Bone marrow aspirate smear: 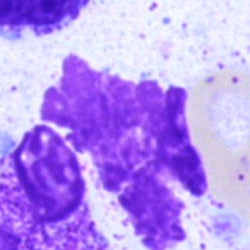

Morphology consistent with an artefact.